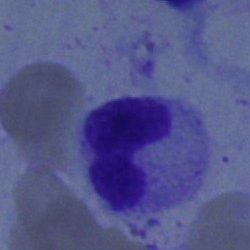

Single-cell crop from a bone marrow smear: band neutrophil.